Bone marrow smear · 250×250 px — 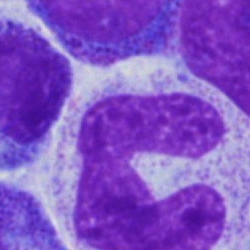 Classification = band-form neutrophil.